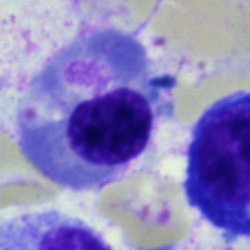 A nucleated red blood cell.